Bone marrow smear.
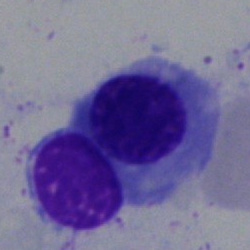
Q: What is the morphological classification of this cell?
A: It is a normoblast.